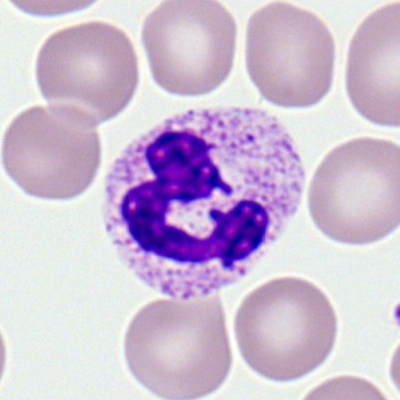
Classification: neutrophil (segmented).